Bone marrow smear:
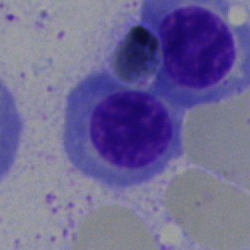

{"cell_type": "erythroblast", "lineage": "erythroid"}